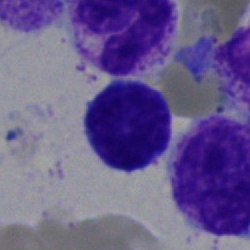 Cell type — lymphocyte.